Bone marrow smear:
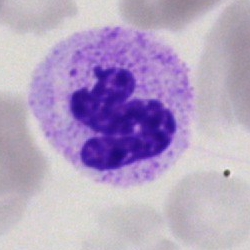Cell type = neutrophil (segmented).